Brightfield microscopy, 40× oil immersion; bone marrow smear — 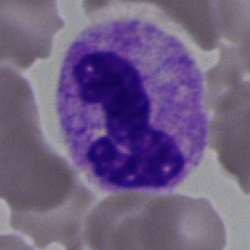This is a polymorphonuclear neutrophil.